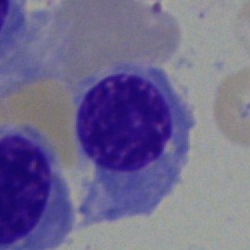
Bone marrow smear showing a nucleated red cell.